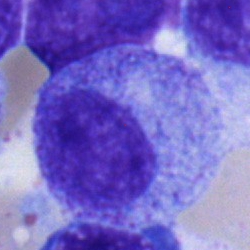

Cell at the center identified as a myelocyte.